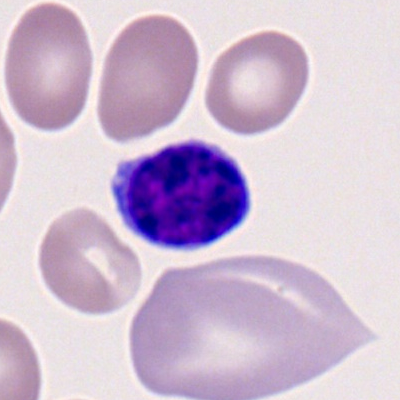Classification = typical lymphocyte.